Bone marrow smear. 250×250 px: 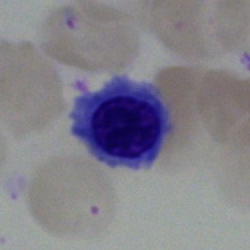 Impression → erythroblast.